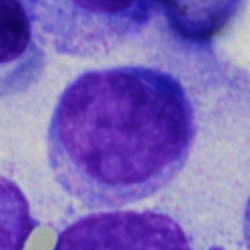 Q: What is the morphological classification of this cell?
A: This is a blast.